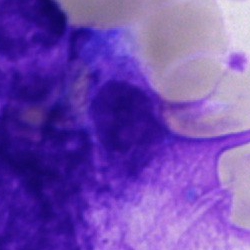
Morphology — artifact.